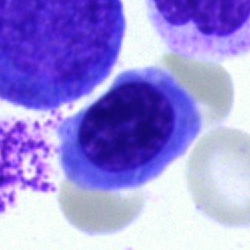
This is a nucleated red blood cell.